Brightfield microscopy, 40× oil immersion. Cropped around one cell. Bone marrow smear
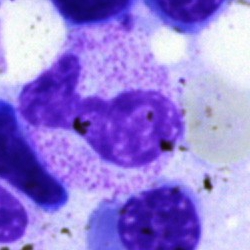 {"cell_type": "segmented neutrophil"}